Bone marrow aspirate smear — 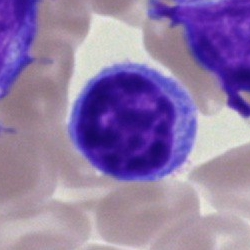 Morphology consistent with a lymphocyte.